Bone marrow aspirate smear:
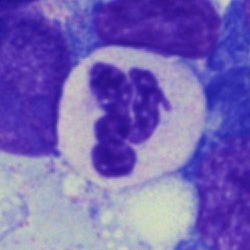

The cell shown is a neutrophil (segmented).